Bone marrow smear
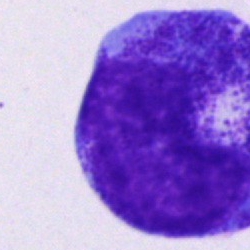 Morphological class: promyelocyte.